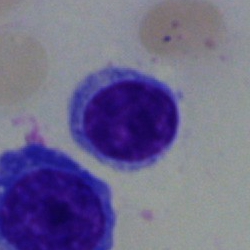The classification is lymphocyte.